May-Grünwald-Giemsa/Pappenheim stain · bone marrow smear
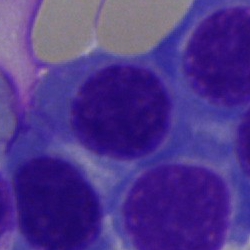

Specimen: bone marrow smear.
Cell type: erythroblast.